May-Grünwald-Giemsa stain. Bone marrow aspirate smear — 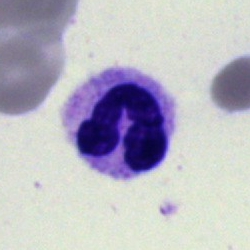
Cell = segmented neutrophil.